Bone marrow aspirate smear — 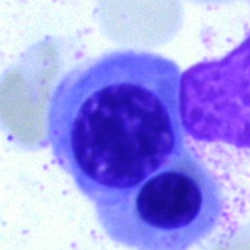 The cell type is nucleated red blood cell.